40× objective, oil immersion. Bone marrow aspirate smear
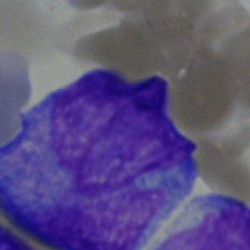 Morphology consistent with a blast cell.